Peripheral blood film.
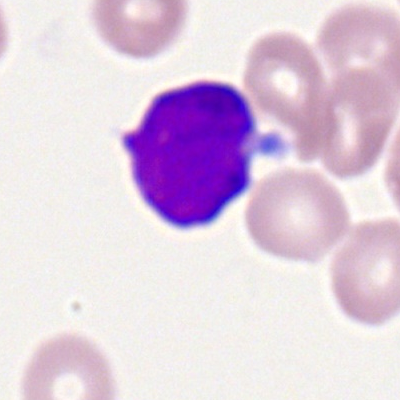
Specimen: peripheral blood smear.
Cell type: typical lymphocyte.
Lineage: lymphoid.